Cropped around one cell. 40× oil immersion. Bone marrow smear
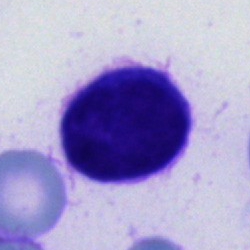
Cell type — unidentifiable cell.